Bone marrow smear; MGG-stained; 250×250 — 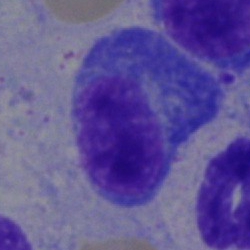 Impression → plasma cell.